Peripheral blood film. 400×400 px: 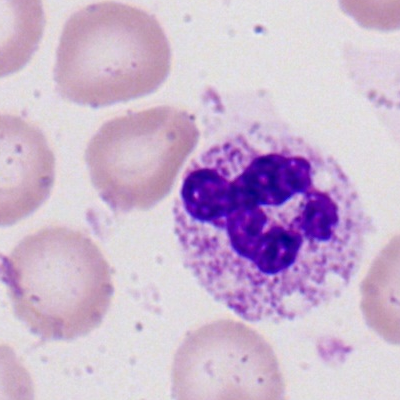
Classification = neutrophil (segmented).